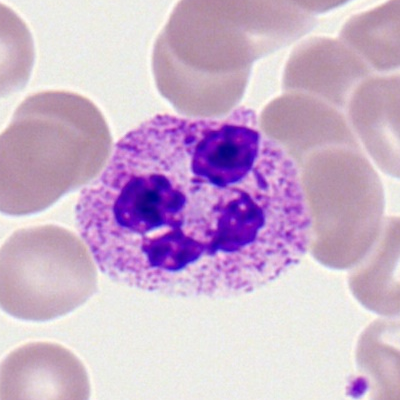
{"cell_type": "polymorphonuclear neutrophil", "lineage": "myeloid"}